Bone marrow aspirate smear: 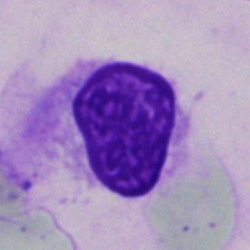
Q: What is shown here?
A: It is an artifact.